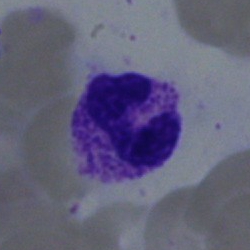
Classification: neutrophil (segmented).